Bone marrow aspirate smear — 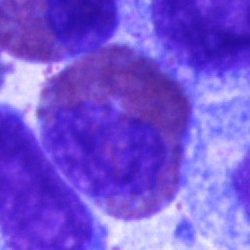 This is an eosinophil.